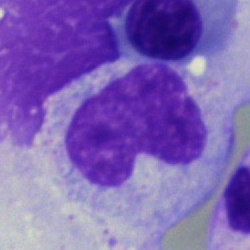

Q: What type of cell is this?
A: Band-form neutrophil.